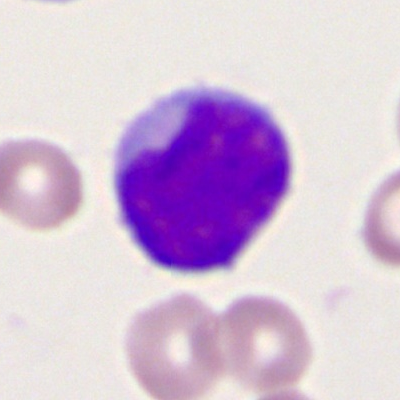

Morphology — myeloid blast.